Peripheral blood smear:
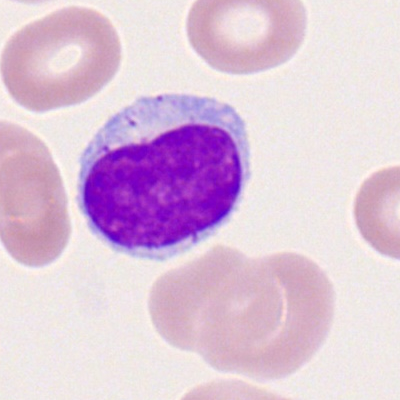 Impression → lymphocyte.